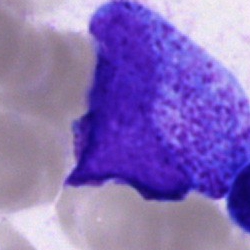

Impression → progranulocyte.